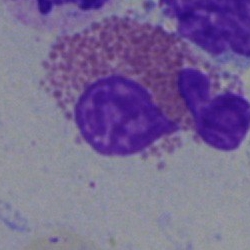

Q: Identify the cell.
A: An eosinophil.